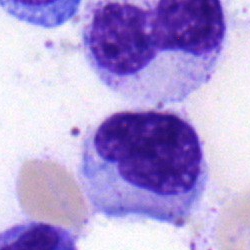 Q: What is shown here?
A: This is a myelocyte.